Brightfield, 100× oil-immersion objective · peripheral blood film
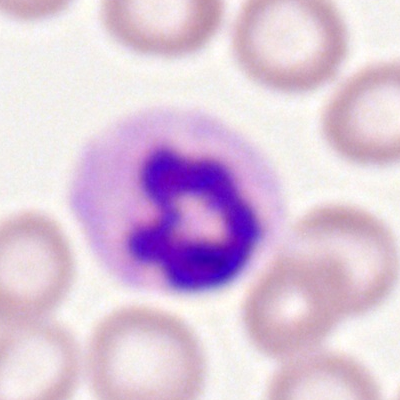Morphology — segmented neutrophil.